Bone marrow aspirate smear; 40× oil immersion; May-Grünwald-Giemsa/Pappenheim stain
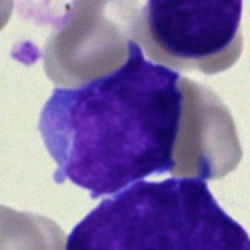
Cell: blast.